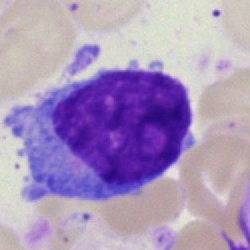

Specimen: bone marrow aspirate smear.
Morphological class: lymphocyte.